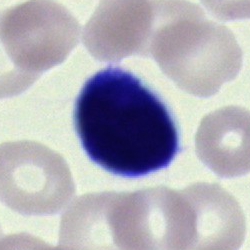Bone marrow smear showing a lymphocyte.